Bone marrow aspirate smear:
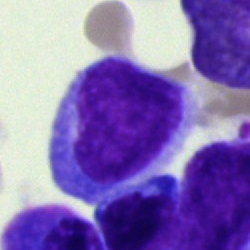Q: What cell is this?
A: Lymphocyte.